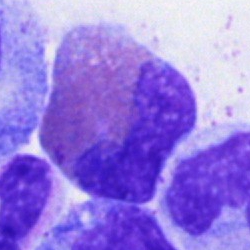 Cell at the center identified as an eosinophil.